40× oil immersion. Cell of interest centered in the field. Bone marrow aspirate smear — 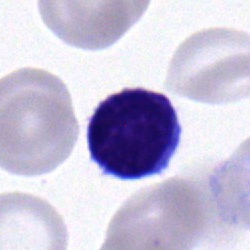Q: What is the morphological classification of this cell?
A: Lymphocyte.